Image size 250×250 · bone marrow smear: 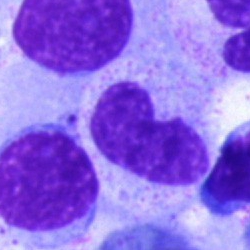

The cell shown is a neutrophil (band).